Romanowsky stain · peripheral blood smear · single-cell crop.
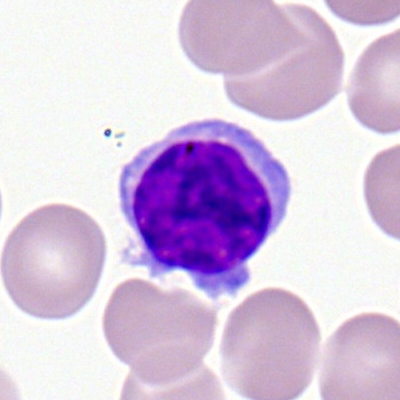The cell type is typical lymphocyte.